Bone marrow smear · cell of interest centered in the field · image size 250×250 — 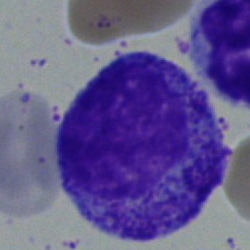Showing a progranulocyte.